May-Grünwald-Giemsa stain; bone marrow smear.
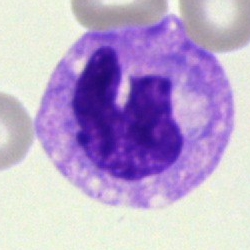

Morphology consistent with a segmented neutrophil.